Peripheral blood film. M8 digital microscope (Precipoint), 100× oil immersion. Cell of interest centered in the field — 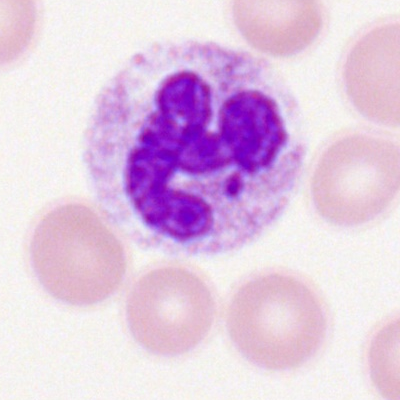
A neutrophil (segmented).